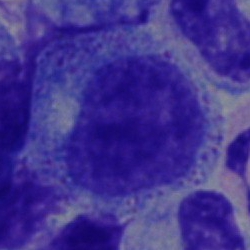
Cell type: myelocyte.